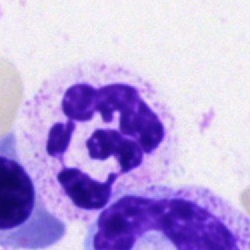Morphological class: segmented neutrophil.